Field centered on one cell. Bone marrow aspirate smear — 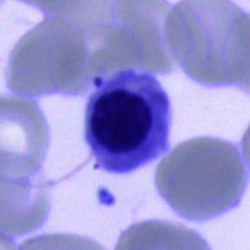

Specimen: bone marrow aspirate smear.
Cell: erythroblast.
Lineage: erythroid.